Bone marrow aspirate smear:
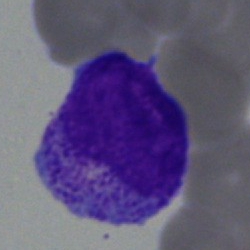

Morphology consistent with a myelocyte.